Bone marrow aspirate smear; 250×250:
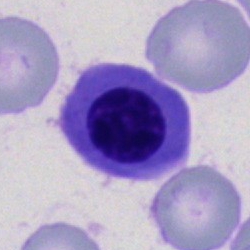An erythroblast.